Bone marrow smear · single-cell crop: 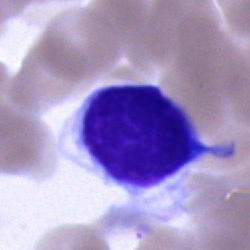 Q: What is shown here?
A: An unidentifiable cell.